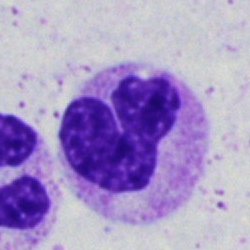{"cell_type": "neutrophil (band)", "lineage": "myeloid"}